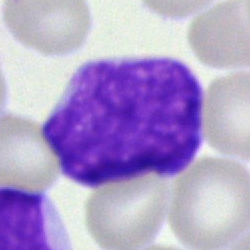 A blast.